Cell of interest centered in the field · bone marrow aspirate smear: 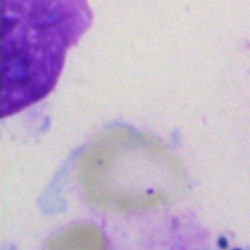

Morphological class — artifact.